Bone marrow aspirate smear:
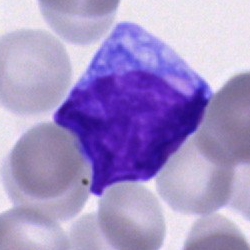
This is a blast.